Bone marrow smear: 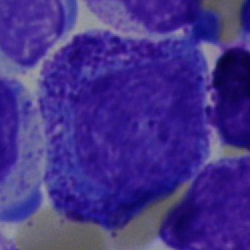 Impression — promyelocyte.